Bone marrow smear. May-Grünwald-Giemsa stain
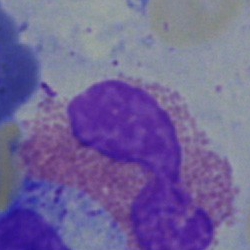
Q: What is shown here?
A: It is an eosinophilic granulocyte.